Peripheral blood smear.
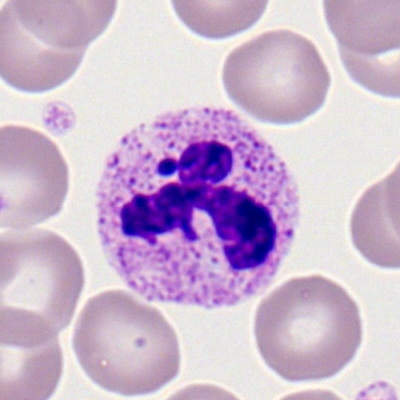 Morphological class — segmented neutrophil.